Romanowsky stain; peripheral blood film.
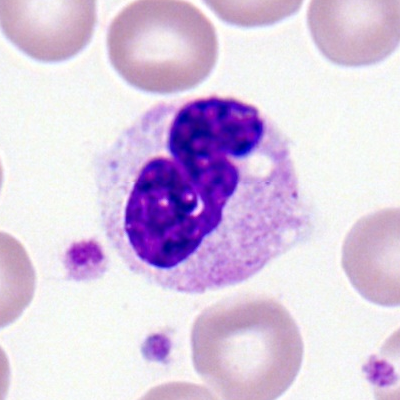

Morphology — polymorphonuclear neutrophil.